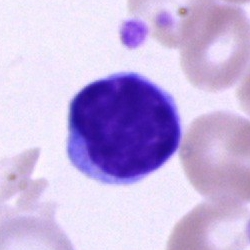
Single-cell crop from a bone marrow smear: lymphocyte.